Bone marrow smear
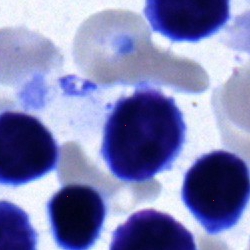Q: What cell is this?
A: This is a lymphocyte.